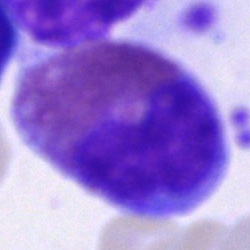 Morphology consistent with an eosinophil.